Bone marrow smear. May-Grünwald-Giemsa stain. Brightfield microscopy, 40× oil immersion: 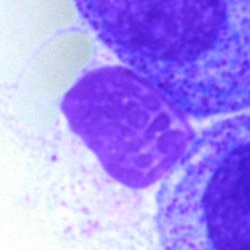

The morphological class is artifact.